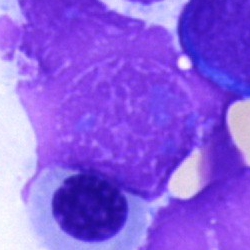 Morphology → artefact.